250×250 px. Bone marrow aspirate smear: 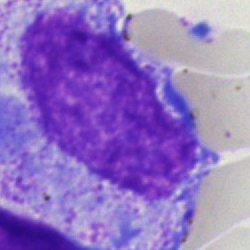 Progranulocyte.